Bone marrow smear — 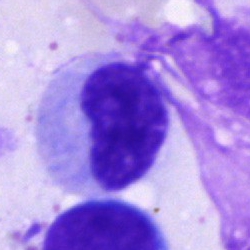

Metamyelocyte.